Bone marrow smear:
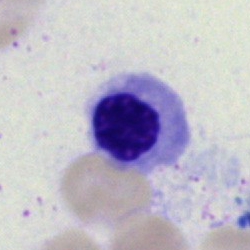
Morphology — normoblast.